250 by 250 pixels; bone marrow smear; MGG-stained.
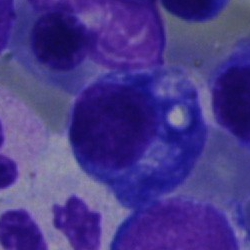Specimen: bone marrow aspirate smear.
Cell type: plasma cell.
Lineage: lymphoid.